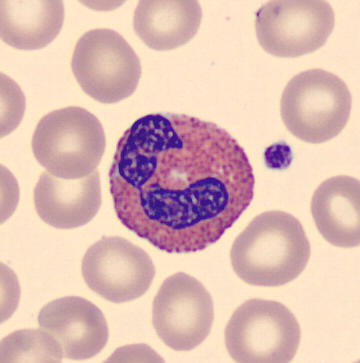

Cell type — eosinophilic granulocyte. Peripheral blood smear · MGG stain.